Peripheral blood smear; Romanowsky-stained: 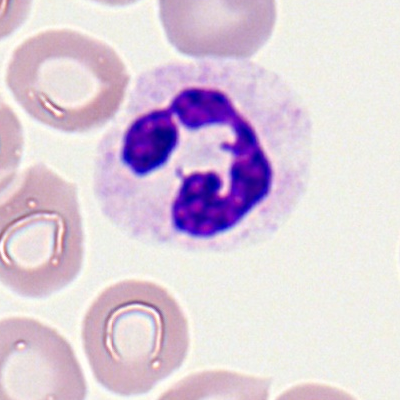Q: What type of cell is this?
A: Polymorphonuclear neutrophil.